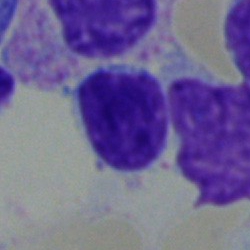

Q: What cell is this?
A: A lymphocyte.